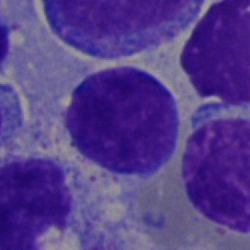Bone marrow smear showing a lymphocyte.